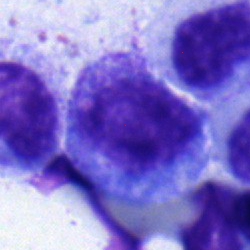Cell: myelocyte.